Cropped around one cell; bone marrow aspirate smear:
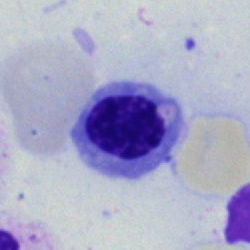 Specimen: bone marrow aspirate smear.
Cell type: erythroblast.
Lineage: erythroid.